Bone marrow aspirate smear:
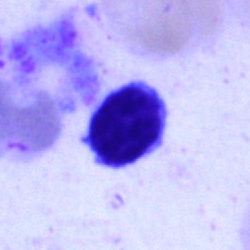
Morphology — lymphocyte.